Pappenheim-stained; bone marrow aspirate smear.
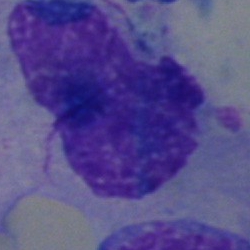

Specimen: bone marrow aspirate smear.
Classification: artefact.